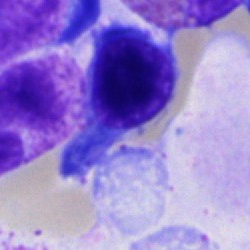A nucleated red cell.